Bone marrow aspirate smear. Single-cell crop
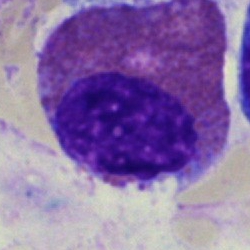 Impression → eosinophil.